250×250 px · MGG-stained · bone marrow aspirate smear
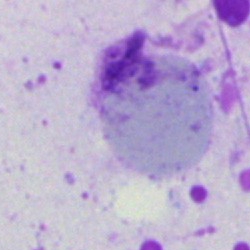Impression → artefact.